Cell of interest centered in the field. Bone marrow aspirate smear.
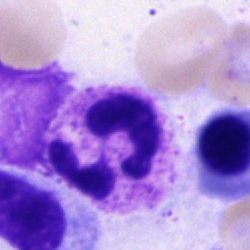 Morphology consistent with a segmented neutrophil.